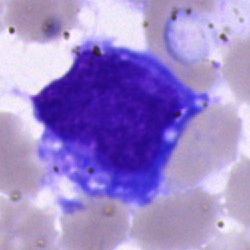 {"cell_type": "blast"}